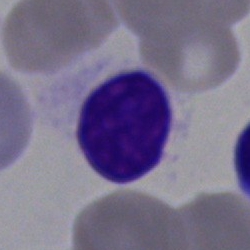

The cell shown is a lymphocyte.